Bone marrow aspirate smear
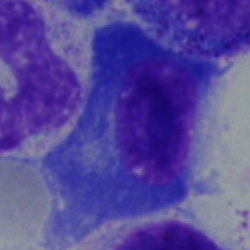 Specimen: bone marrow aspirate smear.
Cell type: plasma cell.